40× objective, oil immersion; bone marrow aspirate smear
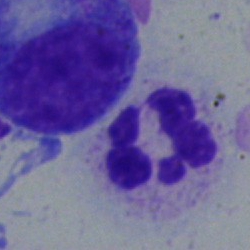
Q: Which cell type is shown here?
A: This is a polymorphonuclear neutrophil.